Bone marrow aspirate smear: 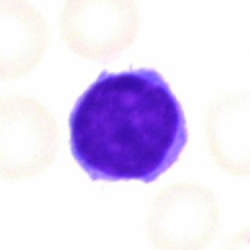Q: Which cell type is shown here?
A: A lymphocyte.